Bone marrow smear: 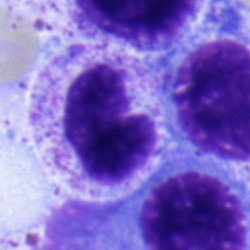 {"cell_type": "stab cell", "lineage": "myeloid"}